Bone marrow smear. Brightfield microscopy, 40× oil immersion:
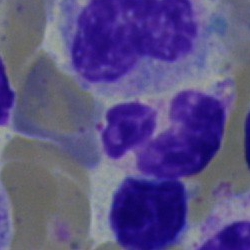 Q: Which cell type is shown here?
A: Neutrophil (segmented).